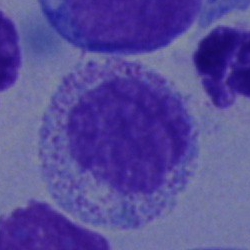A promyelocyte.